Single-cell crop. Bone marrow smear
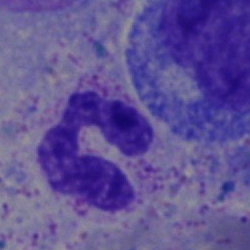
Cell type — neutrophil (segmented).